Bone marrow smear; brightfield, 40× oil-immersion objective.
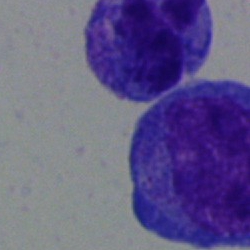A blast cell.